Bone marrow aspirate smear. Image size 250×250. Single-cell crop:
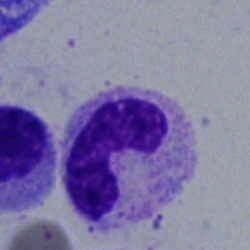 Q: What cell is this?
A: It is a neutrophil (band).